Bone marrow smear. 40× oil immersion: 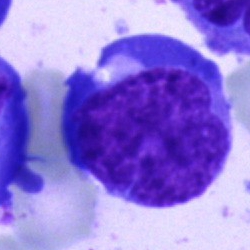
Morphological class = blast.